Peripheral blood film
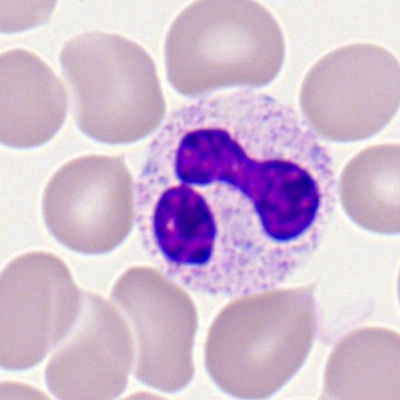

Impression → segmented neutrophil.